Bone marrow aspirate smear · cropped around one cell
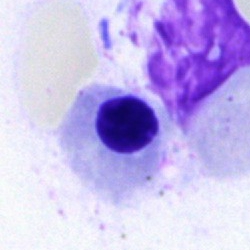

Q: Which cell type is shown here?
A: Nucleated red cell.